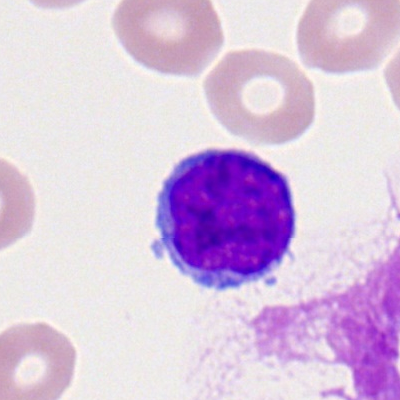 Single-cell crop from a peripheral blood smear: lymphocyte.